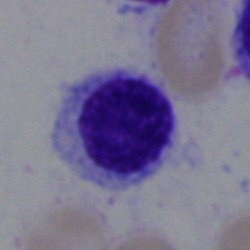Cell at the center identified as a lymphocyte.